Bone marrow aspirate smear — 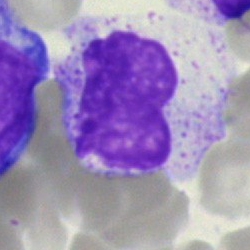

Classification — metamyelocyte.